Bone marrow smear
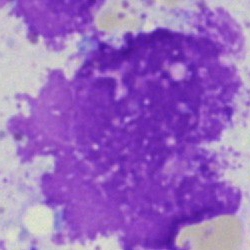
An artefact.